250 by 250 pixels. Brightfield microscopy, 40× oil immersion. Bone marrow aspirate smear — 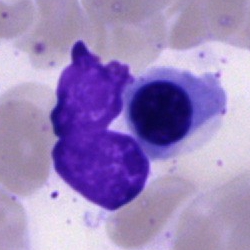
Cell = nucleated red cell.